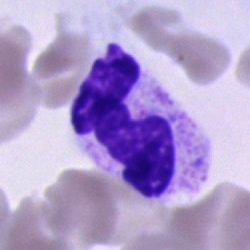Cell = polymorphonuclear neutrophil.